Brightfield microscopy, 40× oil immersion · bone marrow smear: 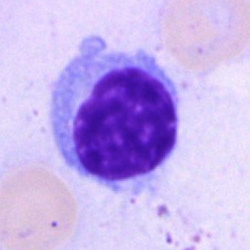
Morphology — lymphocyte.